Bone marrow smear: 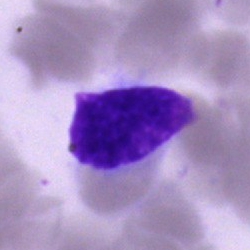
Lymphocyte.